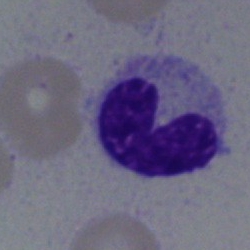
Q: Which cell type is shown here?
A: It is a band neutrophil.